Bone marrow smear.
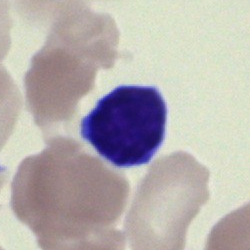

Specimen: bone marrow smear.
Cell: lymphocyte.